Bone marrow aspirate smear. Image size 250×250:
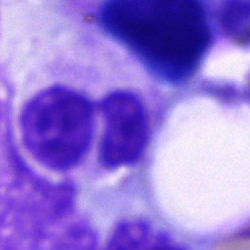 Cell at the center identified as a neutrophil (segmented).